250×250 · cropped around one cell · bone marrow aspirate smear — 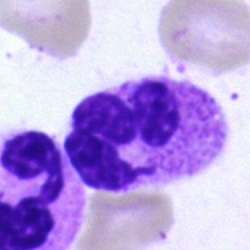 Impression — segmented neutrophil.